Peripheral blood film.
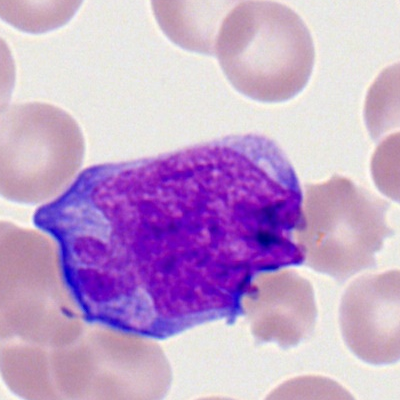
Q: What is shown here?
A: This is a myeloblast.